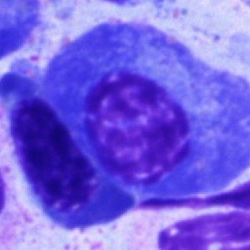
Bone marrow aspirate smear, cell at the center — plasmacyte.